Bone marrow smear · image size 250×250 · Pappenheim-stained — 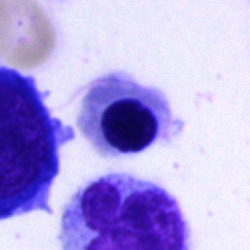

Specimen: bone marrow aspirate smear.
Morphological class: erythroblast.